Bone marrow smear.
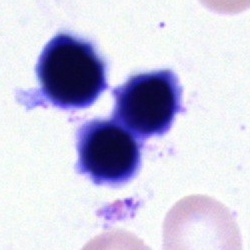 {"cell_type": "nucleated red cell", "lineage": "erythroid"}